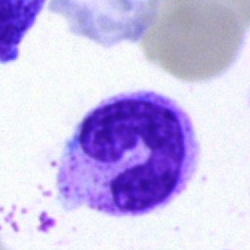 Specimen: bone marrow smear.
Cell: neutrophil (band).